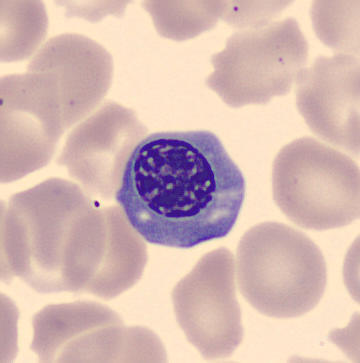
Q: What cell is this?
A: It is a nucleated red cell. Peripheral blood smear.